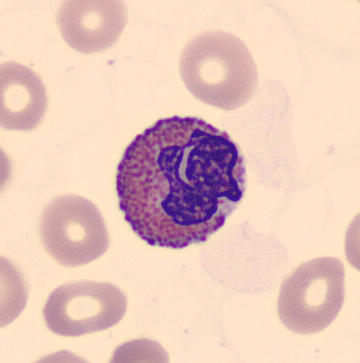
Q: Which cell type is shown here?
A: An eosinophil.